Single-cell crop; bone marrow smear — 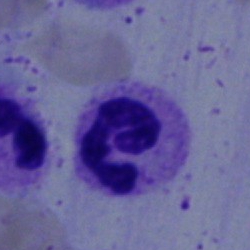
{"cell_type": "band-form neutrophil"}